Bone marrow smear: 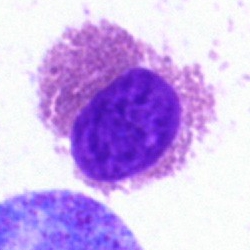
Q: What type of cell is this?
A: This is an eosinophilic granulocyte.